Bone marrow smear:
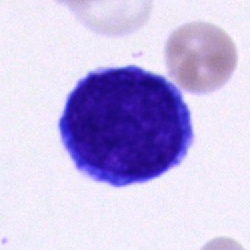Showing an artifact.